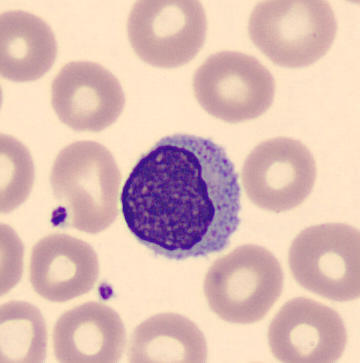Q: Which cell type is shown here?
A: Lymphocyte.